Bone marrow aspirate smear. May-Grünwald-Giemsa/Pappenheim stain
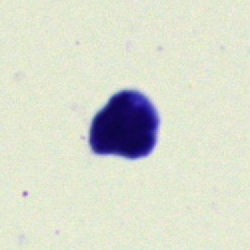Q: What is the morphological classification of this cell?
A: A lymphocyte.